Bone marrow smear:
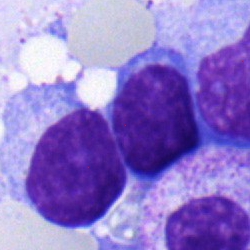 A lymphocyte.